Single-cell crop. Bone marrow smear.
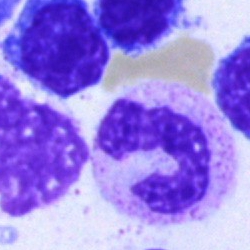

This is a segmented neutrophil.